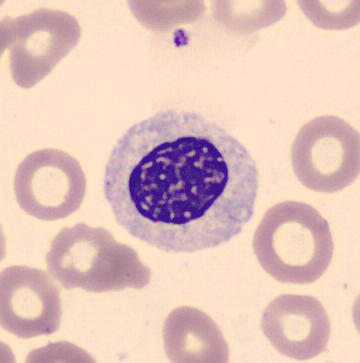Morphology consistent with a myelocyte.

Image: Automated cell imaging (CellaVision DM96); peripheral blood smear; May Grünwald-Giemsa stain.